Bone marrow smear; May-Grünwald-Giemsa stain: 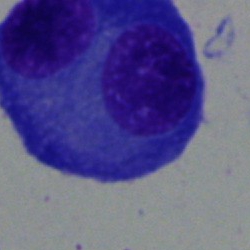 Showing a plasmacyte.